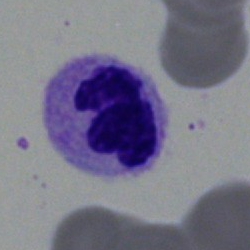

The cell shown is a polymorphonuclear neutrophil.